Bone marrow aspirate smear.
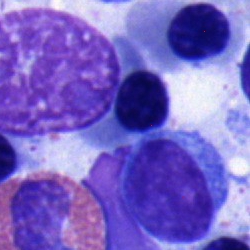

Specimen: bone marrow smear.
Cell: nucleated red blood cell.
Lineage: erythroid.